Bone marrow smear — 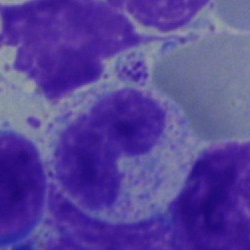

Q: What is shown here?
A: It is a neutrophil (band).